Bone marrow smear
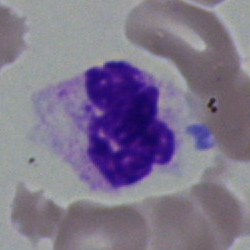

A neutrophil (segmented).